Bone marrow aspirate smear — 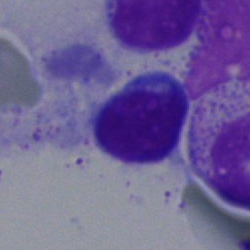
Cell = lymphocyte.